Bone marrow smear
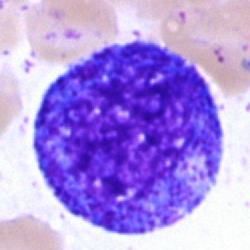Cell type: promyelocyte.